Cell of interest centered in the field; bone marrow smear
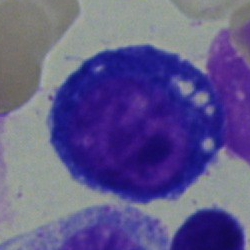

Specimen: bone marrow smear.
Classification: proerythroblast.
Lineage: erythroid.